Peripheral blood smear: 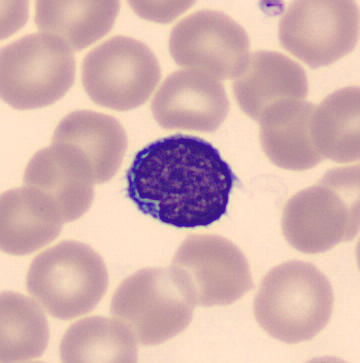
Morphology consistent with a lymphocyte.